Bone marrow smear.
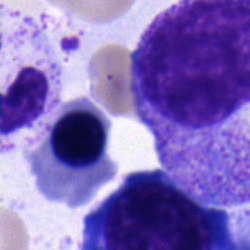Morphology consistent with a nucleated red cell.